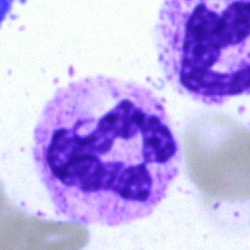 This is a polymorphonuclear neutrophil.